Bone marrow aspirate smear
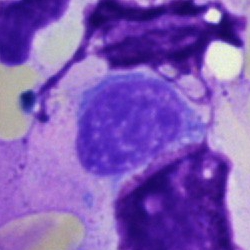 Cell — normoblast.